Cell of interest centered in the field · 40× oil immersion · bone marrow smear — 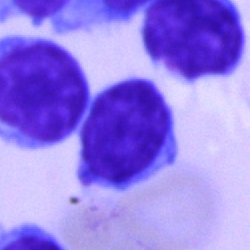 Morphological class: lymphocyte.